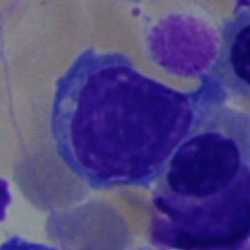
Q: Identify the cell.
A: Nucleated red blood cell.